May-Grünwald-Giemsa/Pappenheim stain · bone marrow aspirate smear · 40× objective, oil immersion — 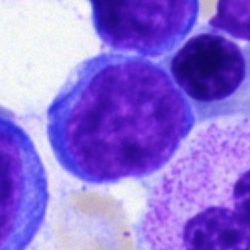 Cell type — blast cell.